Bone marrow smear · 250×250 · single-cell crop:
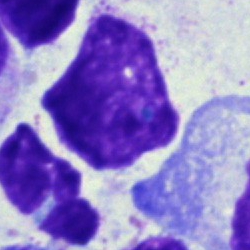
Artifact.